40× oil immersion · bone marrow smear
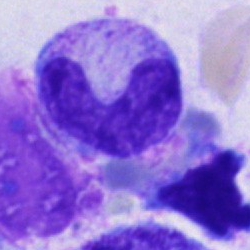 The cell shown is a band neutrophil.